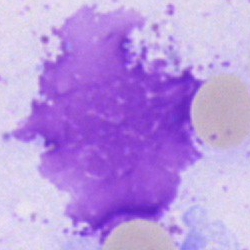 The cell shown is an artifact.